Bone marrow smear — 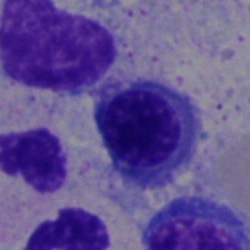 Morphology consistent with a nucleated red cell.